Bone marrow smear:
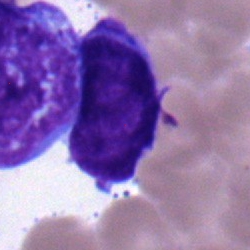

Specimen: bone marrow smear.
Cell: blast.